Peripheral blood smear
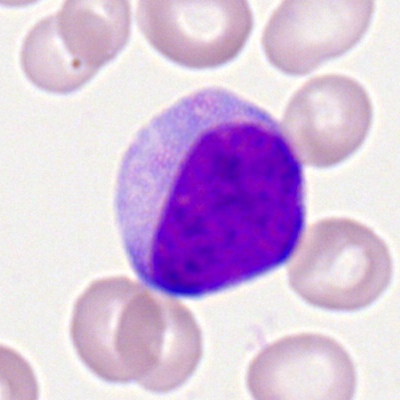Cell at the center identified as a myeloid blast.